Bone marrow aspirate smear; brightfield microscopy, 40× oil immersion; May-Grünwald-Giemsa/Pappenheim stain: 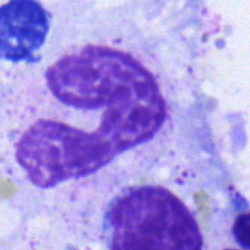

Specimen: bone marrow aspirate smear.
Cell: band-form neutrophil.
Lineage: myeloid.